Bone marrow aspirate smear; cropped around one cell — 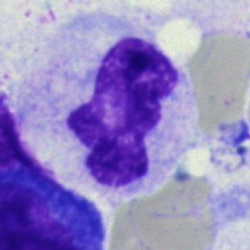
Cell: band neutrophil.